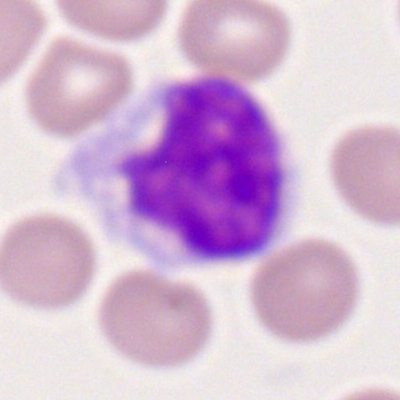

The cell shown is a monocyte.